Bone marrow smear. Brightfield microscopy, 40× oil immersion. Image size 250×250 — 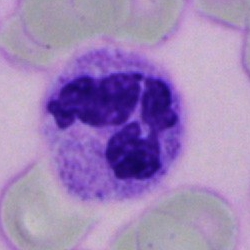 Morphology consistent with a segmented neutrophil.